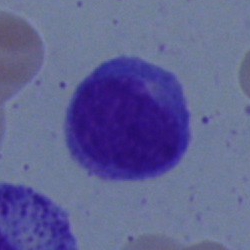Bone marrow aspirate smear, cell at the center — blast cell.